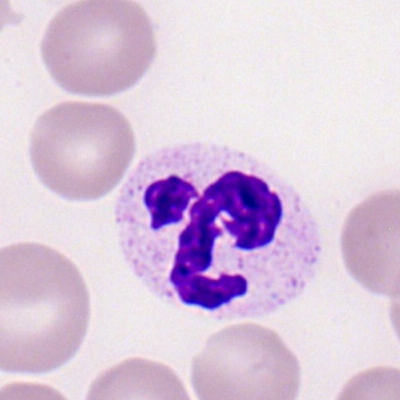 {"cell_type": "neutrophil (segmented)", "lineage": "myeloid"}